Brightfield, 40× oil-immersion objective · bone marrow smear · MGG-stained — 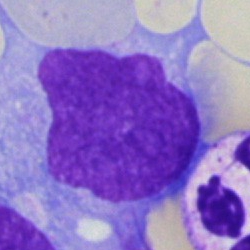 Showing an artifact.